Bone marrow aspirate smear.
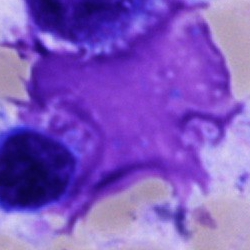Showing an artifact.